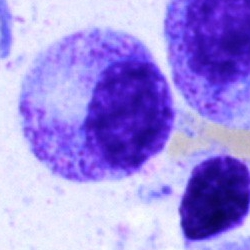
Q: What cell is this?
A: This is a myelocyte.